Bone marrow smear. May-Grünwald-Giemsa/Pappenheim stain: 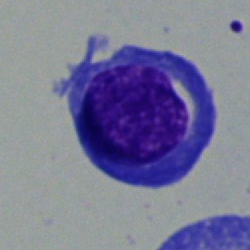 Showing a plasmacyte.